Peripheral blood film · 400×400 px — 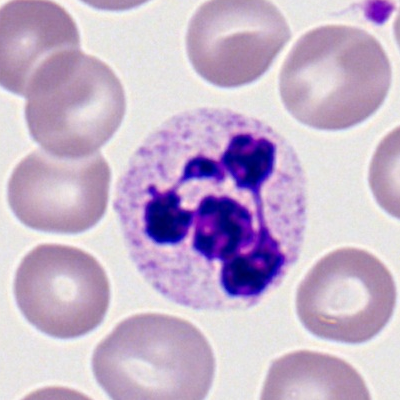Cell — neutrophil (segmented).